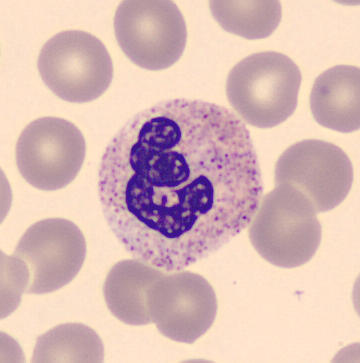Specimen: peripheral blood film.
Morphological class: neutrophil (segmented).
Lineage: myeloid.